Single-cell crop; bone marrow smear:
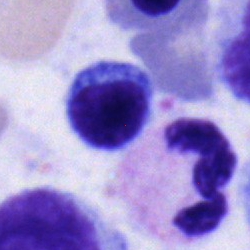
Q: What is the morphological classification of this cell?
A: Lymphocyte.